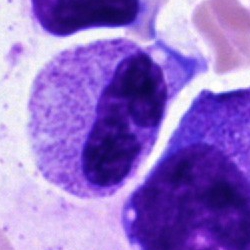
Q: What is the morphological classification of this cell?
A: It is a band neutrophil.